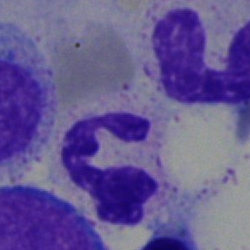Q: What is the morphological classification of this cell?
A: A polymorphonuclear neutrophil.